Bone marrow smear:
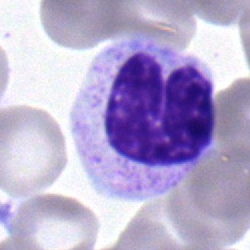

Classification: neutrophil (band).